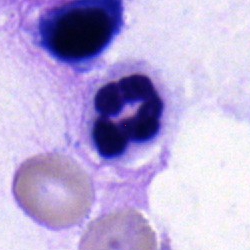

Q: Identify the cell.
A: It is a neutrophil (segmented).